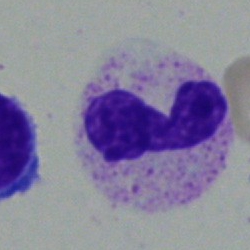

A band neutrophil.